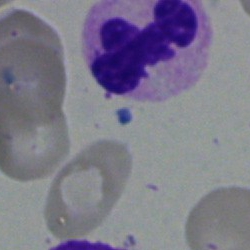
Morphology — polymorphonuclear neutrophil.